Bone marrow aspirate smear
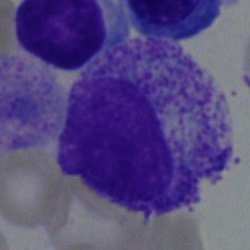A myelocyte.